Romanowsky-type stain. Peripheral blood film. Cell of interest centered in the field:
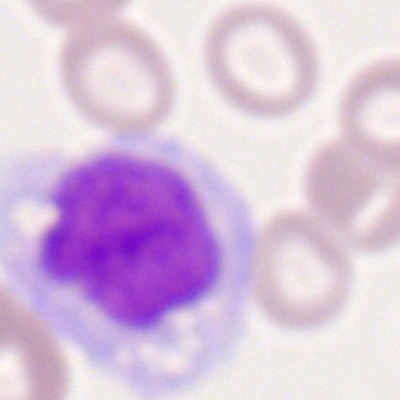
Q: What is shown here?
A: This is a monocyte.